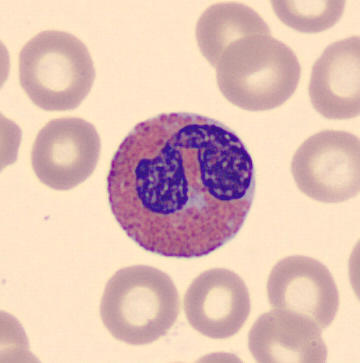The classification is eosinophil.